250×250 px · bone marrow aspirate smear — 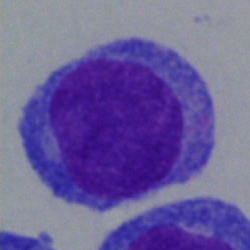 Morphology — blast.